Bone marrow aspirate smear — 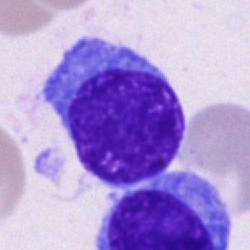

Morphology → plasma cell.